Bone marrow smear
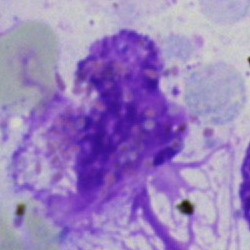Showing an artefact.